Bone marrow aspirate smear:
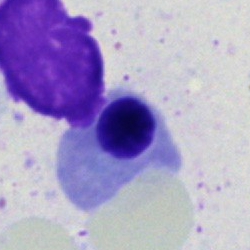This is a nucleated red cell.